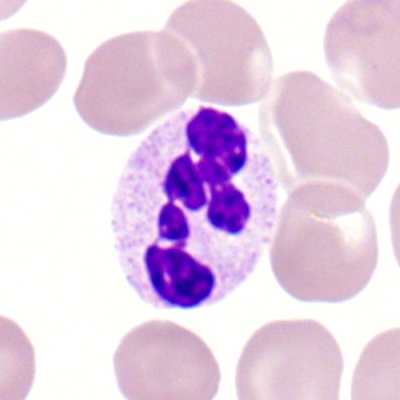Q: What is the morphological classification of this cell?
A: This is a segmented neutrophil.